Image size 250×250 · bone marrow smear · May-Grünwald-Giemsa/Pappenheim stain:
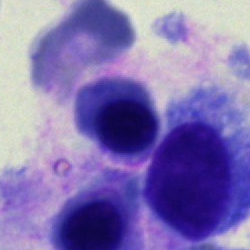Specimen: bone marrow smear.
Classification: normoblast.
Lineage: erythroid.